Bone marrow smear
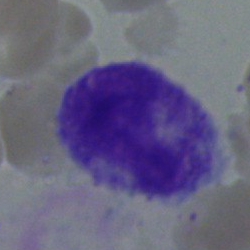
Cell type — stab cell.